Bone marrow smear — 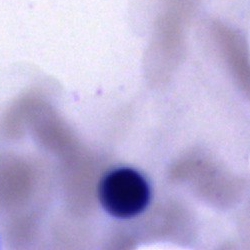Cell type = artifact.